40× oil immersion; bone marrow aspirate smear: 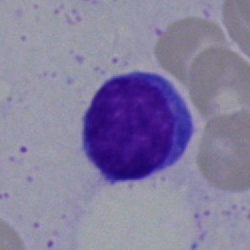

This is a lymphocyte.